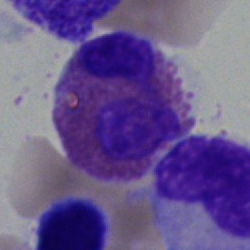 Q: What cell is this?
A: This is an eosinophil.